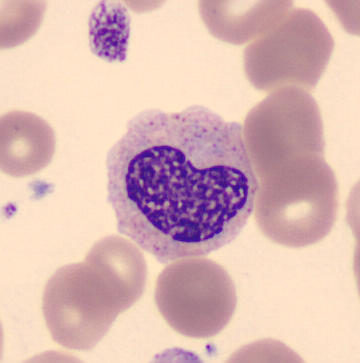Q: What is the morphological classification of this cell?
A: This is a metamyelocyte.
Image: Peripheral blood smear.